Bone marrow smear · cell of interest centered in the field · 250×250 px:
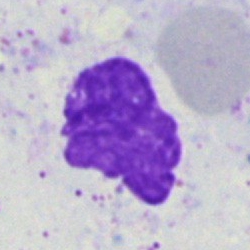 Q: What is shown here?
A: It is an artifact.